Bone marrow aspirate smear · 40× oil immersion
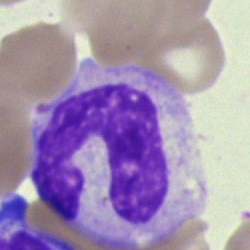

A stab cell.